Bone marrow aspirate smear
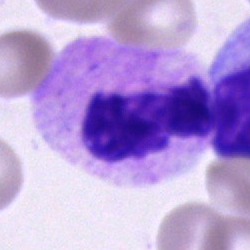 Cell at the center identified as a polymorphonuclear neutrophil.